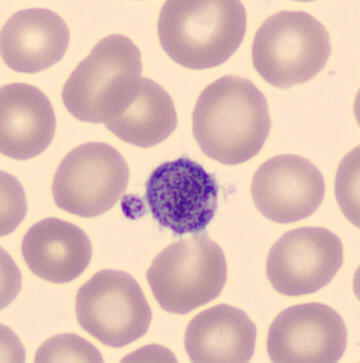Acquisition: Peripheral blood film · imaged on a CellaVision DM96 analyser · MGG-stained.

Impression — platelet (thrombocyte).